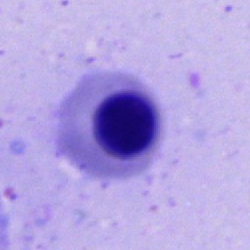

Cell type: nucleated red cell.